Bone marrow smear — 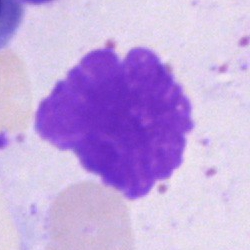Morphology — artifact.